Bone marrow aspirate smear: 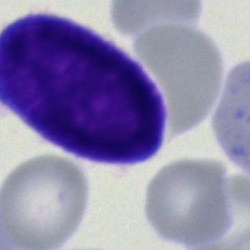Classification = blast cell.